Bone marrow aspirate smear:
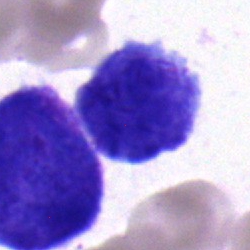 Specimen: bone marrow smear.
Morphological class: blast.